Bone marrow smear — 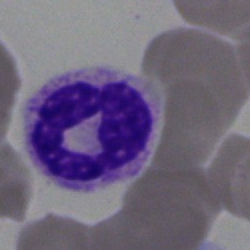

Morphology → segmented neutrophil.